Bone marrow smear — 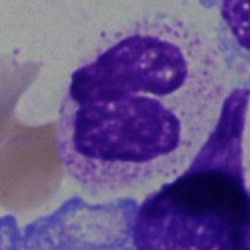

Specimen: bone marrow smear.
Classification: neutrophil (segmented).